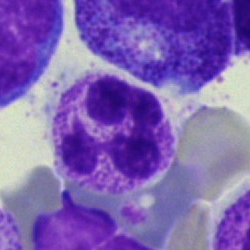
A polymorphonuclear neutrophil on a bone marrow smear.